May-Grünwald-Giemsa/Pappenheim stain · bone marrow aspirate smear.
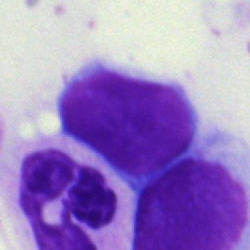The classification is neutrophil (segmented).